Peripheral blood smear — 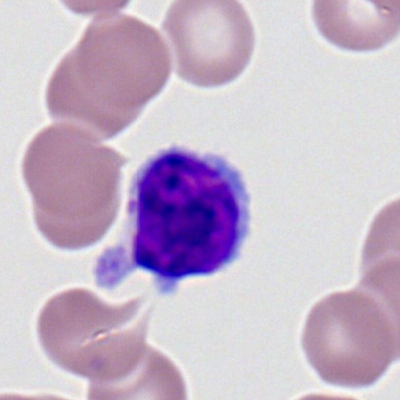Q: Which cell type is shown here?
A: This is a typical lymphocyte.